Single-cell crop; peripheral blood smear
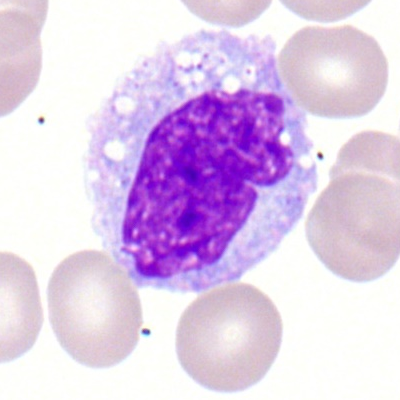 Cell type — monocyte.